Bone marrow aspirate smear; 40× oil immersion:
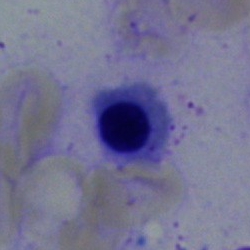 Cell type — nucleated red blood cell.